Bone marrow smear. Field centered on one cell
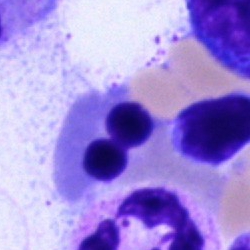 Cell type: nucleated red blood cell.